Bone marrow smear.
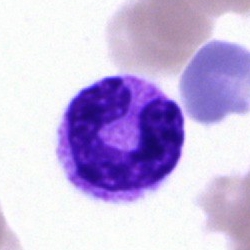{"cell_type": "segmented neutrophil"}